Bone marrow smear. Field centered on one cell:
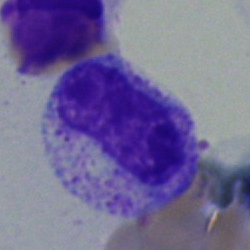

Impression → metamyelocyte.